May-Grünwald-Giemsa/Pappenheim stain; bone marrow smear — 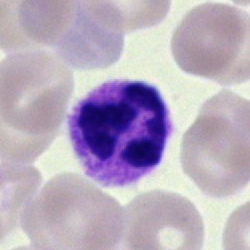

Morphological class — polymorphonuclear neutrophil.